Brightfield microscopy, 40× oil immersion; bone marrow smear.
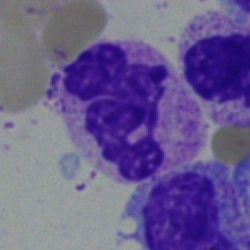
Specimen: bone marrow smear.
Cell type: polymorphonuclear neutrophil.
Lineage: myeloid.